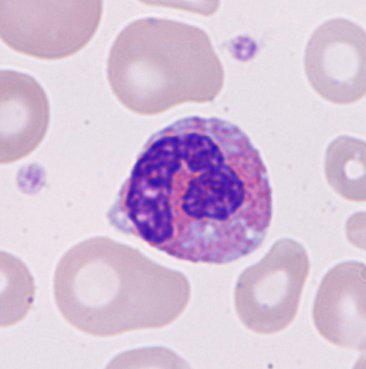 Specimen: peripheral blood smear.
Cell type: eosinophil.
Image: May-Grünwald-Giemsa-stained.